Peripheral blood smear:
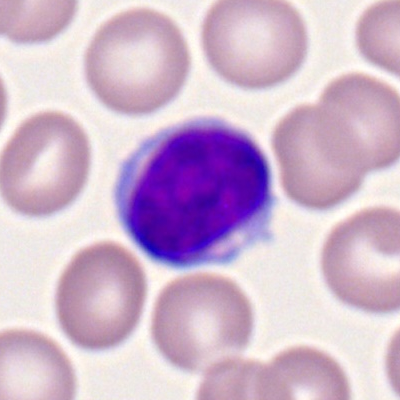The cell shown is a typical lymphocyte.